Bone marrow smear:
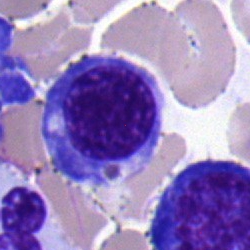
Q: What is the morphological classification of this cell?
A: This is a nucleated red cell.